Bone marrow aspirate smear:
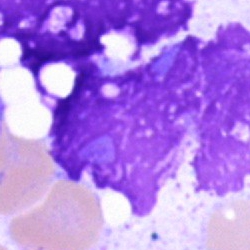
Q: What is shown here?
A: Artefact.